Bone marrow smear; 250 by 250 pixels:
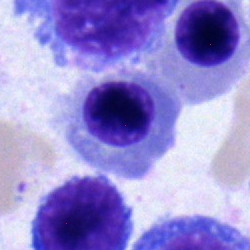

The cell shown is a normoblast.